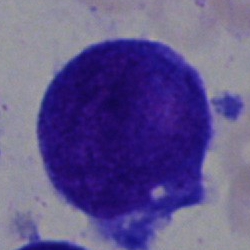 Cell: blast cell.